Bone marrow aspirate smear:
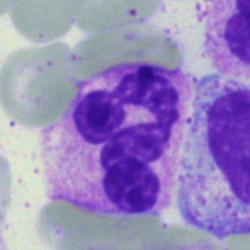 {"cell_type": "segmented neutrophil", "lineage": "myeloid"}